Bone marrow smear; cropped around one cell
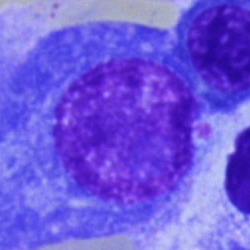
The cell type is plasma cell.